Bone marrow aspirate smear:
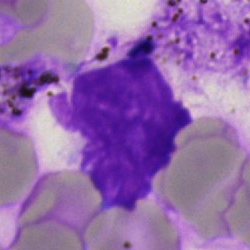
Impression — artifact.